40× oil immersion. Image size 250×250. Bone marrow smear: 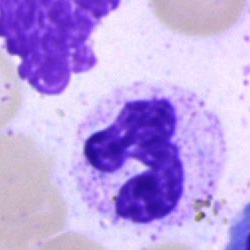 Morphology consistent with a neutrophil (segmented).